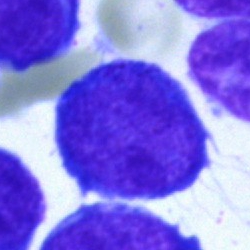

Q: What is the morphological classification of this cell?
A: Blast.